Bone marrow aspirate smear
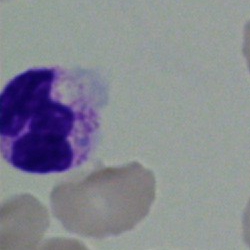
Q: Which cell type is shown here?
A: It is a polymorphonuclear neutrophil.